Pappenheim-stained; bone marrow aspirate smear; 250×250 px: 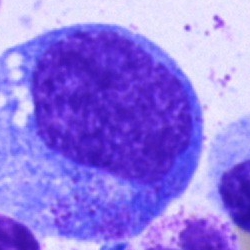 A progranulocyte.